Bone marrow aspirate smear. 40× objective, oil immersion. 250×250 px
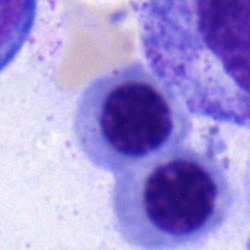 Q: Identify the cell.
A: An erythroblast.